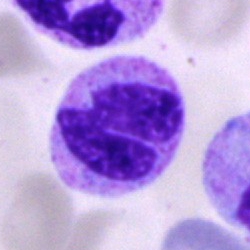Classification: polymorphonuclear neutrophil.